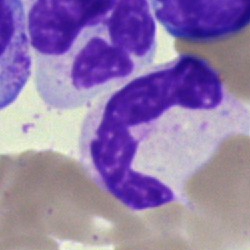 Specimen: bone marrow smear.
Classification: polymorphonuclear neutrophil.